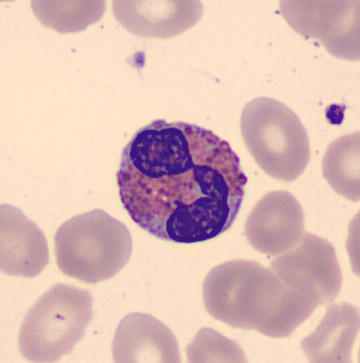

Acquisition: Peripheral blood smear.

Q: What is the morphological classification of this cell?
A: Eosinophil.